Bone marrow smear.
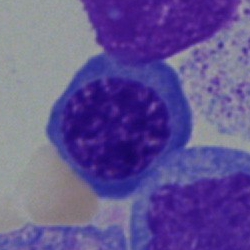

Morphology — erythroblast.